Brightfield, 40× oil-immersion objective; image size 250×250; bone marrow smear
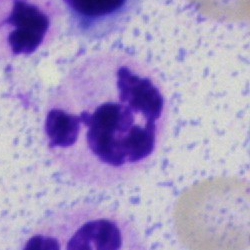Classification — polymorphonuclear neutrophil.